Bone marrow smear — 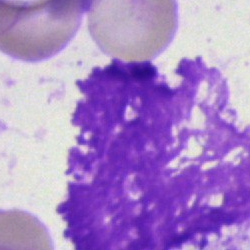 Impression → artefact.